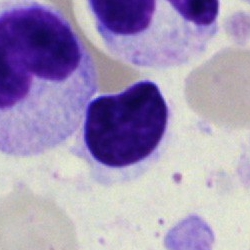 Bone marrow aspirate smear, cell at the center — lymphocyte.